Brightfield, 40× oil-immersion objective; bone marrow aspirate smear.
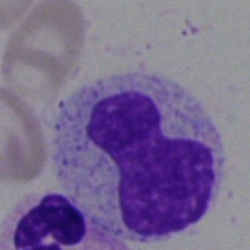Cell type = artefact.